Brightfield microscopy, 40× oil immersion; bone marrow smear:
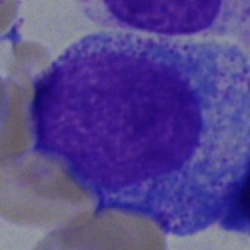
Q: What cell is this?
A: Progranulocyte.